Image size 250×250 · bone marrow smear — 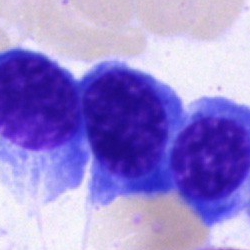Morphological class: erythroblast.